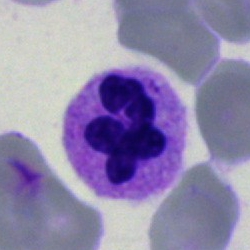
Specimen: bone marrow smear.
Cell type: neutrophil (segmented).